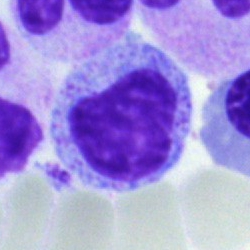Specimen: bone marrow aspirate smear.
Classification: myelocyte.
Lineage: myeloid.